Bone marrow aspirate smear. May-Grünwald-Giemsa/Pappenheim stain: 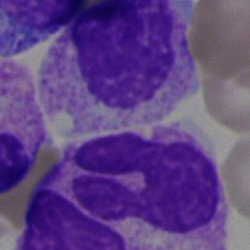 The classification is unidentifiable cell.